Bone marrow smear · May-Grünwald-Giemsa/Pappenheim stain.
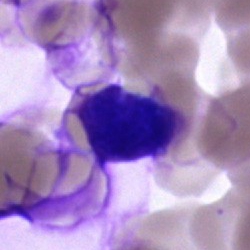 The cell shown is an artefact.